Bone marrow aspirate smear:
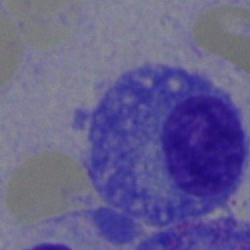
Cell: plasma cell.